Bone marrow aspirate smear:
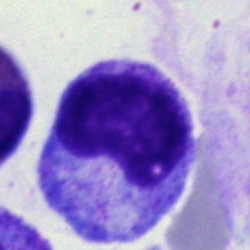
Morphology → metamyelocyte.